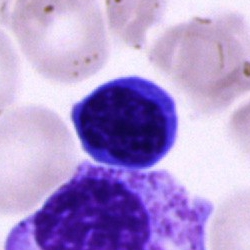

Cell type = unidentifiable cell.